Bone marrow aspirate smear; Pappenheim-stained — 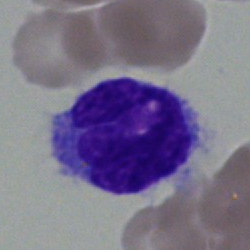The cell type is monocyte.